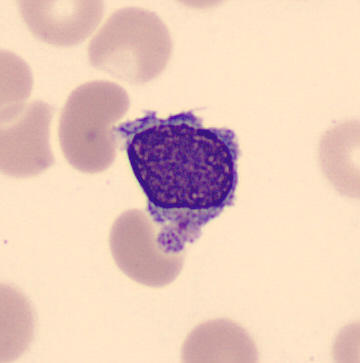

This is a lymphocyte.

Acquisition: Peripheral blood film. MGG stain. 360×363 px.